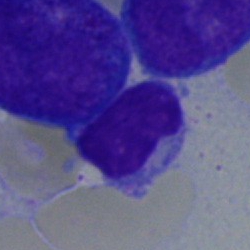 Morphological class = lymphocyte.